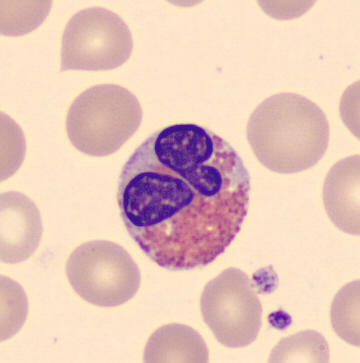

Cell of interest centered in the field.
Specimen: peripheral blood smear.
Cell: eosinophil.